40× objective, oil immersion; bone marrow aspirate smear:
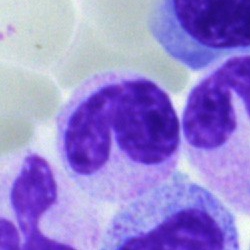A stab cell.